Bone marrow smear; 250 by 250 pixels; MGG-stained: 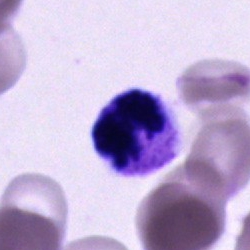 Q: What cell is this?
A: A segmented neutrophil.